Brightfield microscopy, 40× oil immersion. Single-cell crop. Bone marrow aspirate smear — 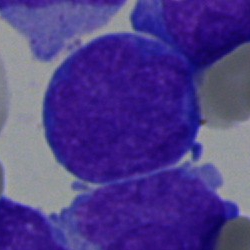
A blast.